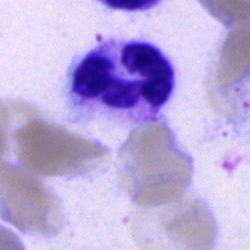Classification: neutrophil (segmented).